Bone marrow smear; cropped around one cell: 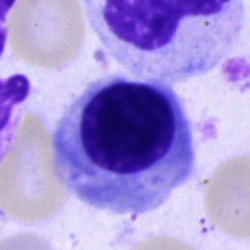

Morphological class — erythroblast.